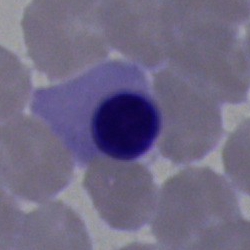A nucleated red blood cell.